Bone marrow smear: 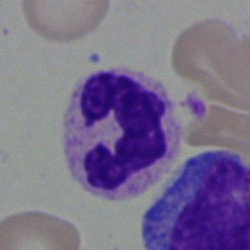 Q: Which cell type is shown here?
A: Neutrophil (segmented).